Bone marrow smear
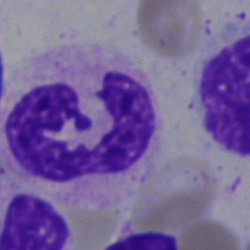 Q: What type of cell is this?
A: A segmented neutrophil.